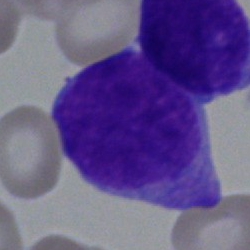
Bone marrow aspirate smear, cell at the center — blast.